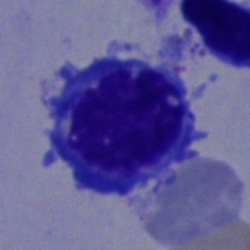Q: What is the morphological classification of this cell?
A: It is a normoblast.